Bone marrow smear · single-cell crop · 250×250 px
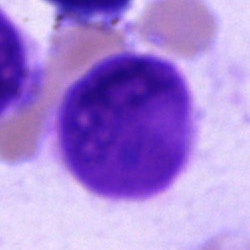 Q: What is shown here?
A: Artifact.